Bone marrow smear · cropped around one cell — 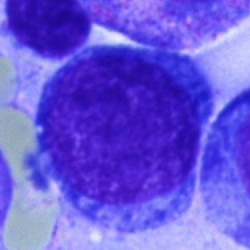The cell is blast.